Peripheral blood smear: 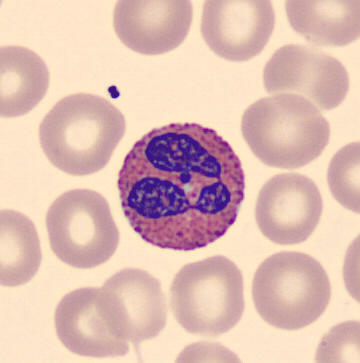

Showing an eosinophil.